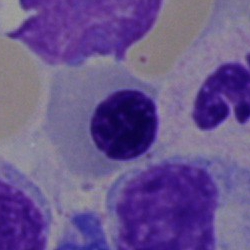

Q: Which cell type is shown here?
A: Normoblast.